Bone marrow aspirate smear.
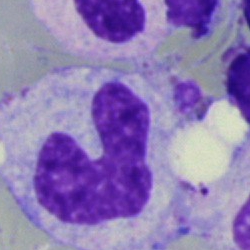Band neutrophil.